Bone marrow aspirate smear; 40× oil immersion; image size 250×250.
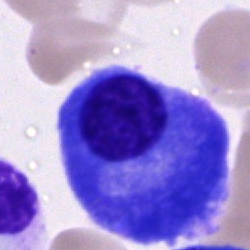 Plasma cell.